Bone marrow smear — 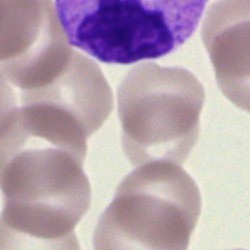

Q: What is shown here?
A: Artefact.